Bone marrow smear — 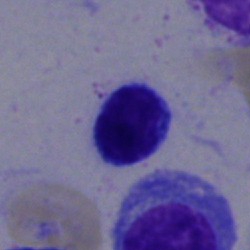

Q: Which cell type is shown here?
A: It is a lymphocyte.